Bone marrow smear; 250×250 px — 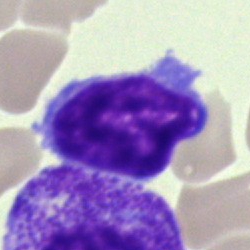

Cell type = lymphocyte.